Bone marrow aspirate smear — 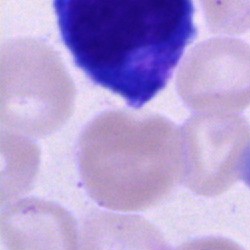Unidentifiable cell.